Peripheral blood smear; Romanowsky-stained: 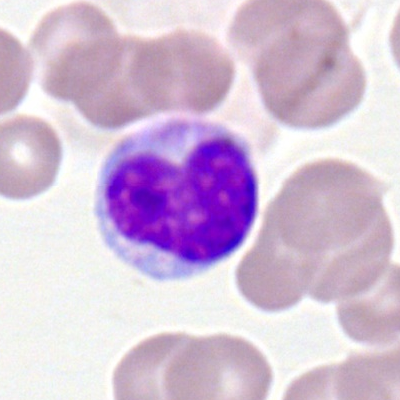
This is a lymphocyte.